Bone marrow aspirate smear · field centered on one cell · May-Grünwald-Giemsa/Pappenheim stain
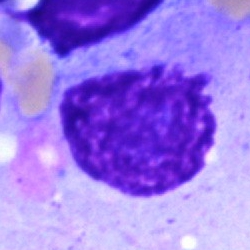 Q: What is shown here?
A: An artefact.